Bone marrow smear
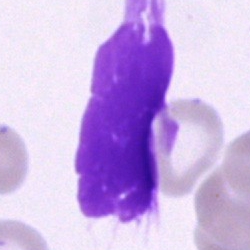Impression → artifact.